Bone marrow aspirate smear; cropped around one cell; 40× oil immersion.
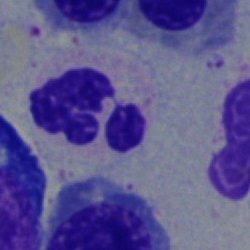

Showing a neutrophil (segmented).